Romanowsky-stained; 100× oil immersion; peripheral blood smear: 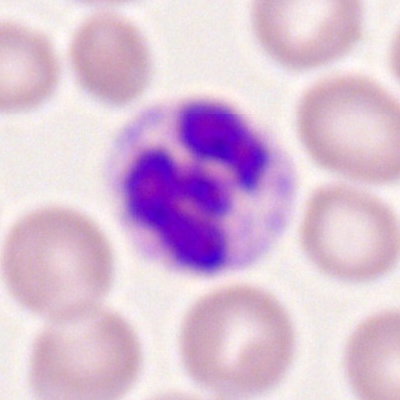Impression — segmented neutrophil.